Peripheral blood film.
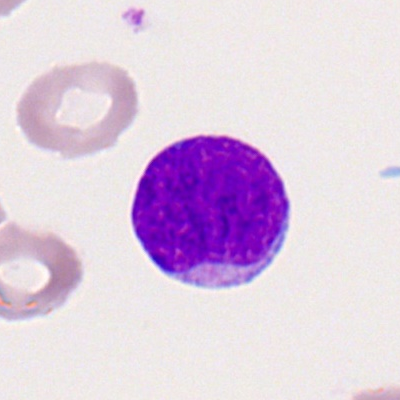Cell at the center identified as a myeloid blast.